Bone marrow aspirate smear:
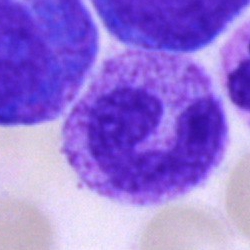 Morphology consistent with a band neutrophil.